Bone marrow aspirate smear — 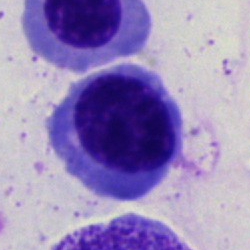A nucleated red cell.